400×400 px · peripheral blood film.
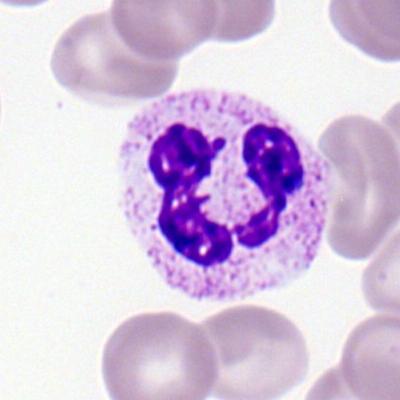

The cell type is segmented neutrophil.